Bone marrow aspirate smear — 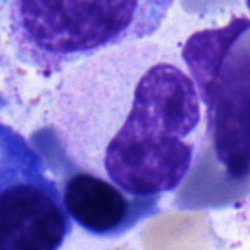

Cell type = band neutrophil.